Bone marrow smear:
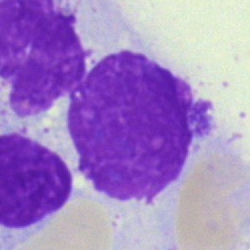

The cell type is artifact.